40× oil immersion; bone marrow aspirate smear: 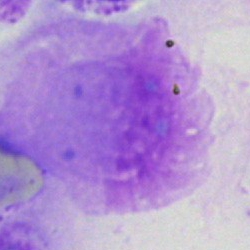

Q: What is shown here?
A: An artifact.